Bone marrow smear. Field centered on one cell: 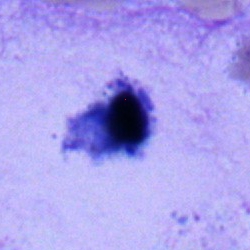
The classification is nucleated red cell.